40× oil immersion · bone marrow smear · MGG-stained.
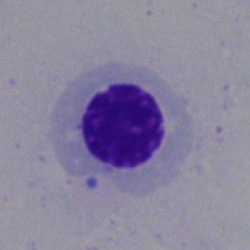

A nucleated red blood cell.